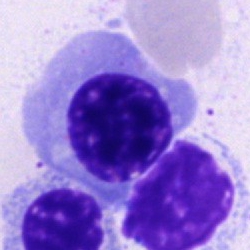

The cell type is nucleated red cell.